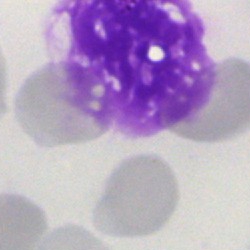Impression → artifact.